Bone marrow aspirate smear; single-cell crop.
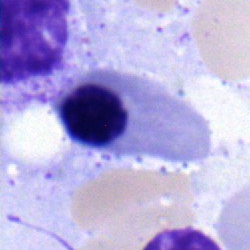

Q: What is the morphological classification of this cell?
A: This is an erythroblast.